Bone marrow aspirate smear; 40× oil immersion:
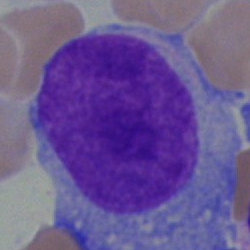 Specimen: bone marrow aspirate smear.
Morphological class: blast.